Bone marrow aspirate smear.
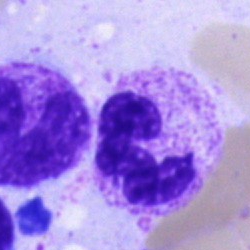Q: What is the morphological classification of this cell?
A: Neutrophil (segmented).